Bone marrow aspirate smear · 40× oil immersion
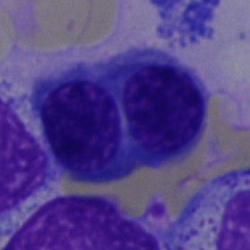

A nucleated red blood cell.